MGG-stained; bone marrow smear — 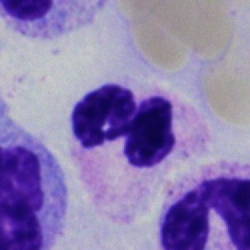 The classification is segmented neutrophil.